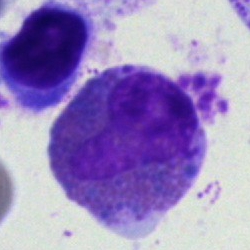
{"cell_type": "eosinophil"}